40× objective, oil immersion · bone marrow aspirate smear — 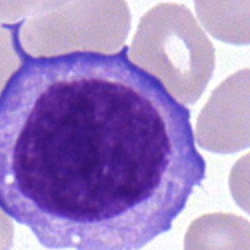 Cell type — lymphocyte.